Peripheral blood smear
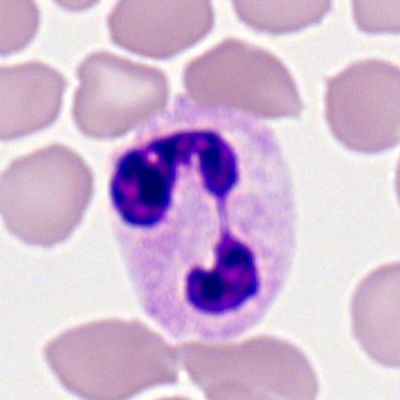

Q: Which cell type is shown here?
A: This is a neutrophil (segmented).